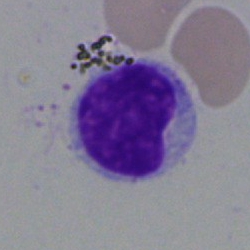

Specimen: bone marrow smear.
Morphological class: lymphocyte.
Lineage: lymphoid.